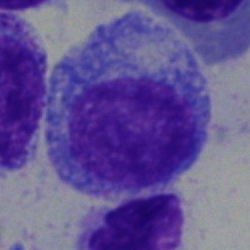Q: What type of cell is this?
A: It is a promyelocyte.